Image size 250×250; bone marrow smear
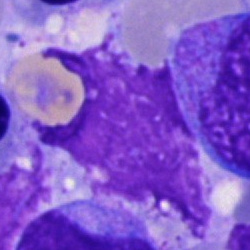The cell shown is an artefact.